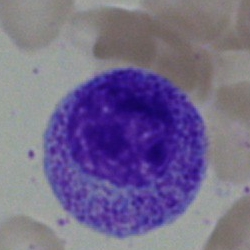

This is a myelocyte.